Cell of interest centered in the field. Bone marrow smear: 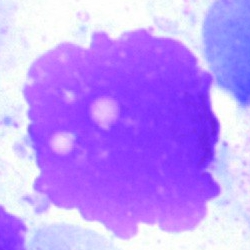 Morphology → artifact.